Peripheral blood smear: 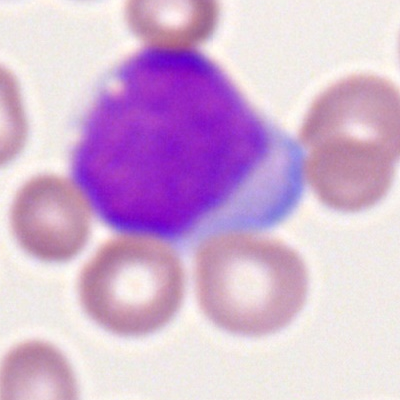Morphology → myeloid blast.